Bone marrow smear.
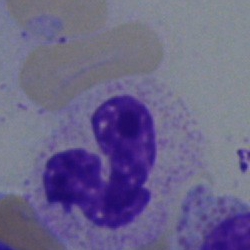
Cell — neutrophil (segmented).